Bone marrow aspirate smear: 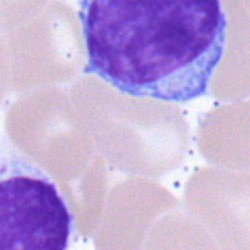

Impression → lymphocyte.